Bone marrow smear
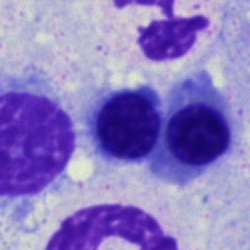{"cell_type": "erythroblast"}